Bone marrow smear: 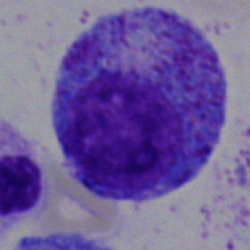
Morphology — myelocyte.